Bone marrow aspirate smear: 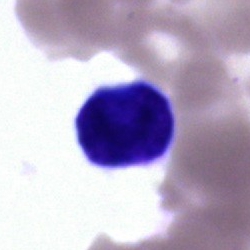

Q: What is the morphological classification of this cell?
A: Lymphocyte.